Bone marrow smear
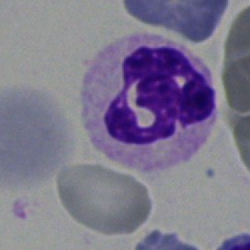The morphological class is polymorphonuclear neutrophil.